Cropped around one cell. Bone marrow aspirate smear. MGG-stained:
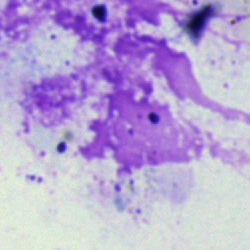
Impression — artefact.